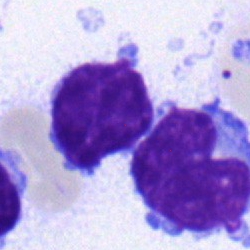
{"cell_type": "lymphocyte"}